40× objective, oil immersion. Bone marrow smear:
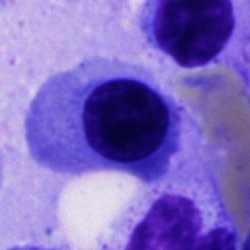Morphological class — blast.